Bone marrow smear.
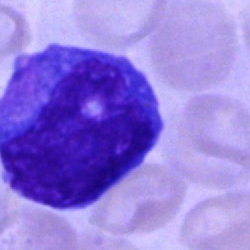Q: Identify the cell.
A: It is a monocyte.